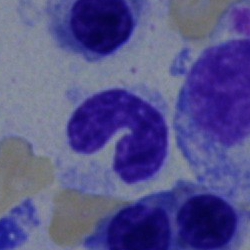
Q: What type of cell is this?
A: A neutrophil (band).